Brightfield microscopy, 40× oil immersion. Bone marrow aspirate smear:
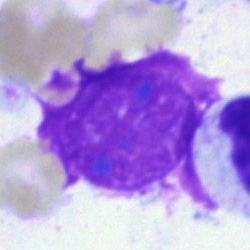
Morphology consistent with an artefact.